Bone marrow aspirate smear
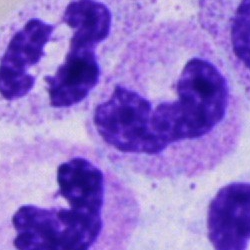 Showing a polymorphonuclear neutrophil.